Bone marrow smear:
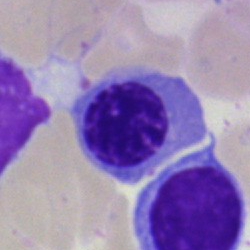
Morphology consistent with an erythroblast.